Bone marrow smear.
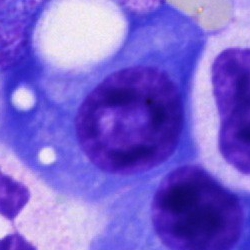This is a plasma cell.